Bone marrow aspirate smear
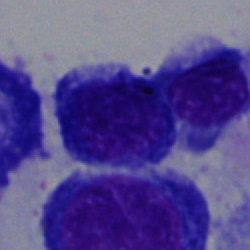Q: What type of cell is this?
A: It is a nucleated red cell.